Bone marrow smear: 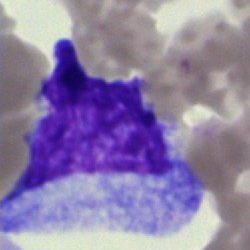

Classification = artefact.